Brightfield, 40× oil-immersion objective; bone marrow smear; 250 by 250 pixels:
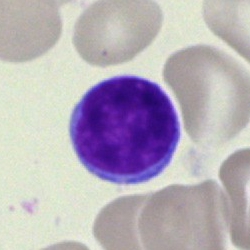This is a lymphocyte.